Bone marrow smear · Pappenheim-stained · cropped around one cell
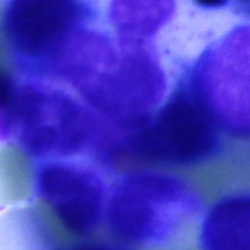Q: What is shown here?
A: This is an artifact.